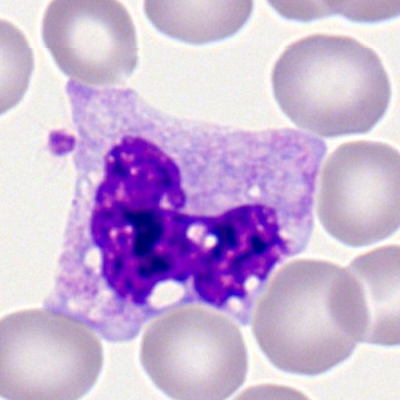 Morphology consistent with a monocyte.